Peripheral blood film — 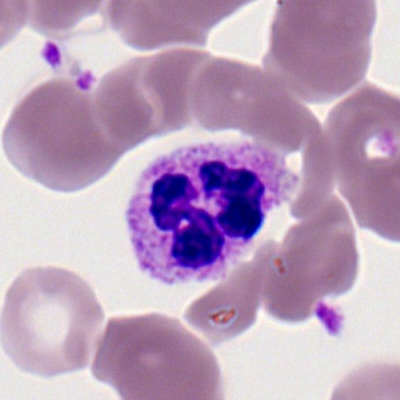

The classification is polymorphonuclear neutrophil.